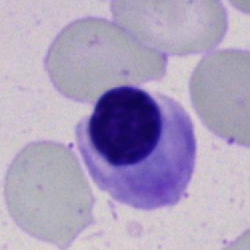Single-cell crop from a bone marrow smear: nucleated red cell.